40× oil immersion. Bone marrow aspirate smear: 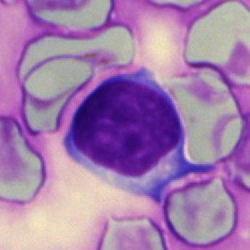Lymphocyte.